Bone marrow smear · brightfield microscopy, 40× oil immersion: 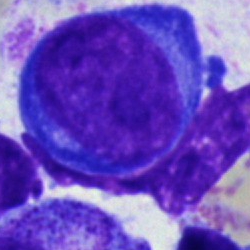{"cell_type": "pronormoblast", "lineage": "erythroid"}